Bone marrow aspirate smear
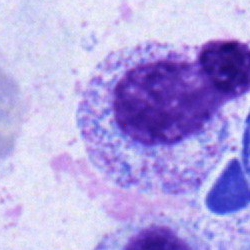

A myelocyte.